Bone marrow aspirate smear · brightfield, 40× oil-immersion objective: 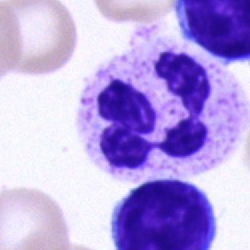

Morphology consistent with a neutrophil (segmented).